Bone marrow aspirate smear: 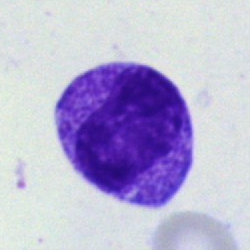The classification is metamyelocyte.